Bone marrow smear
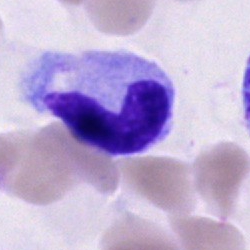

Q: Which cell type is shown here?
A: A neutrophil (band).